Brightfield microscopy, 40× oil immersion · bone marrow smear — 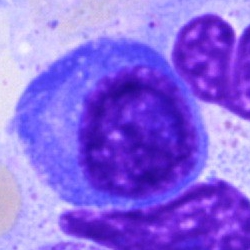 Showing a plasma cell.